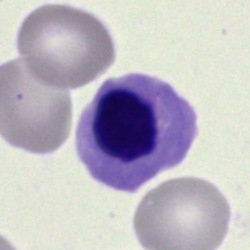 Cell — erythroblast.